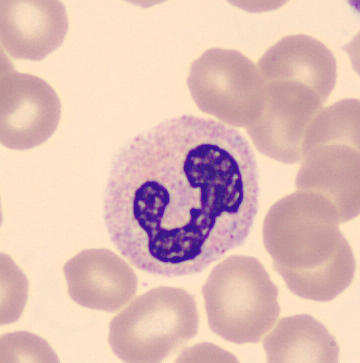
Cell — polymorphonuclear neutrophil.
Peripheral blood film. CellaVision DM96 digital cell image. MGG stain.